Bone marrow aspirate smear: 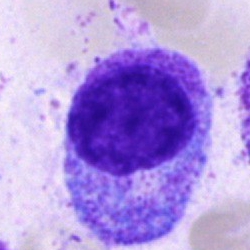

This is a progranulocyte.